Cropped around one cell; brightfield microscopy, 40× oil immersion; bone marrow smear:
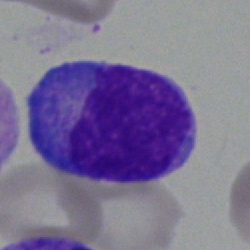Q: What is shown here?
A: Blast.